Single-cell crop. Bone marrow smear: 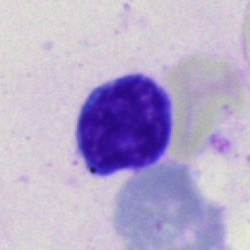
Morphological class: lymphocyte.